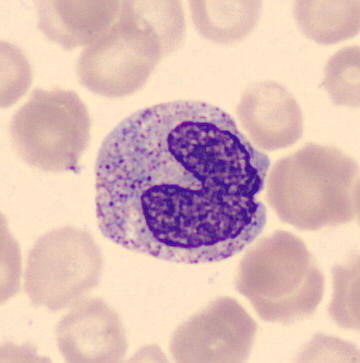

Peripheral blood film, cell at the center — metamyelocyte.